250×250. Bone marrow aspirate smear: 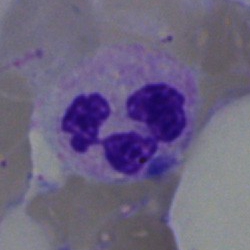

Impression → polymorphonuclear neutrophil.